250 by 250 pixels; bone marrow smear
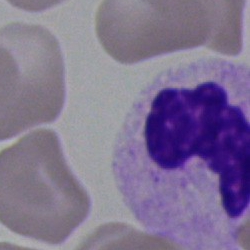Q: What cell is this?
A: This is a neutrophil (segmented).